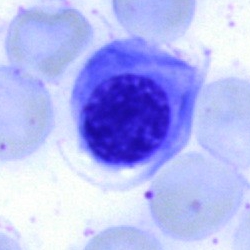
Q: What cell is this?
A: This is a normoblast.